Bone marrow smear.
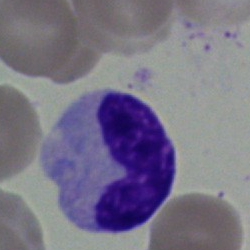

Cell type = stab cell.